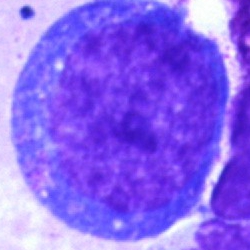A progranulocyte.